Bone marrow smear; cell of interest centered in the field; 250×250 px — 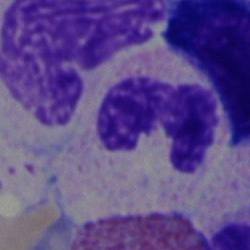 A polymorphonuclear neutrophil.